Bone marrow aspirate smear:
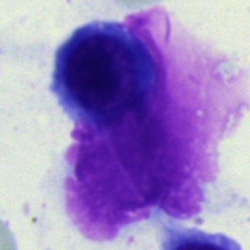

Cell: artifact.